MGG-stained. Bone marrow smear. Brightfield, 40× oil-immersion objective — 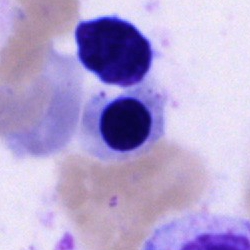
Morphological class = normoblast.